Brightfield, 40× oil-immersion objective. Bone marrow smear. Cell of interest centered in the field
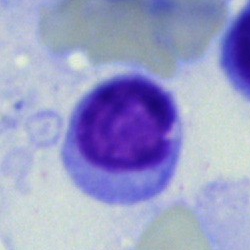
Q: What is shown here?
A: A lymphocyte.